Bone marrow aspirate smear:
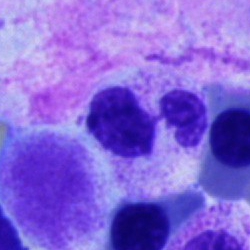

Q: What is shown here?
A: This is a neutrophil (segmented).